Bone marrow aspirate smear.
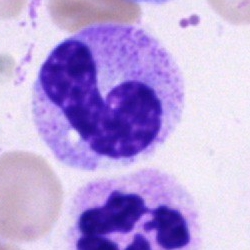 Morphology → band neutrophil.